Bone marrow smear:
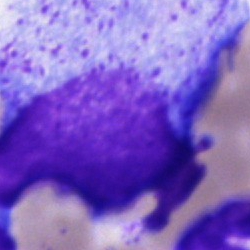
Morphology → progranulocyte.